Bone marrow smear:
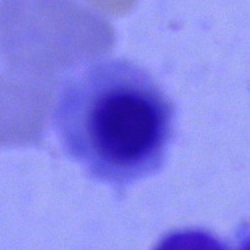This is a normoblast.